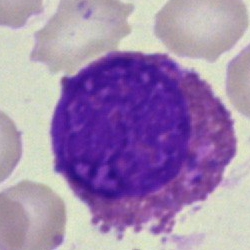The classification is eosinophilic granulocyte.